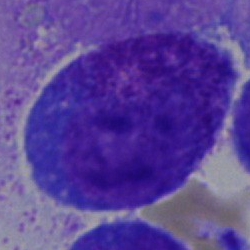 This is a promyelocyte.